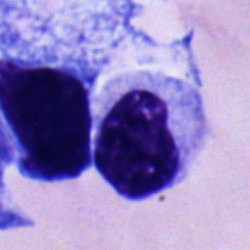 Specimen: bone marrow smear.
Classification: metamyelocyte.